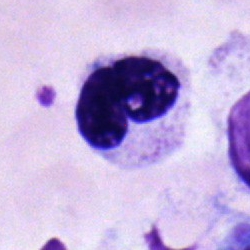
This is a stab cell.